Bone marrow aspirate smear — 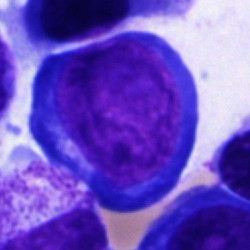

Classification: pronormoblast.